Single-cell crop · May-Grünwald-Giemsa stain · bone marrow aspirate smear
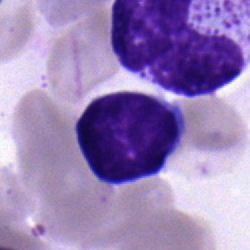 Morphology consistent with a lymphocyte.